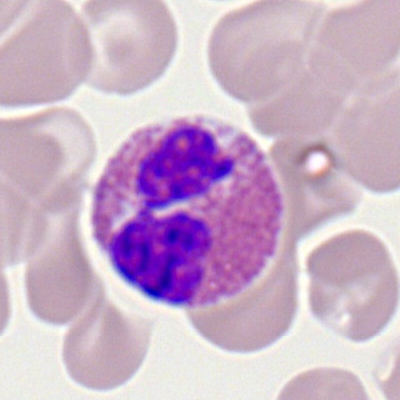Specimen: peripheral blood smear.
Cell type: eosinophil.